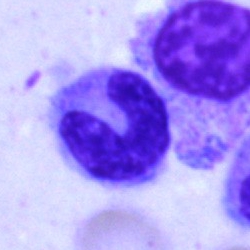 Bone marrow aspirate smear, cell at the center — band-form neutrophil.